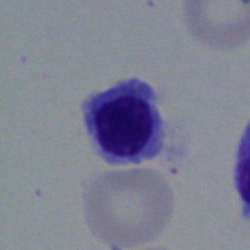A nucleated red blood cell on a bone marrow smear.